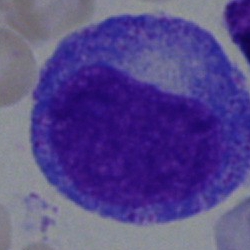

{"cell_type": "promyelocyte", "lineage": "myeloid"}